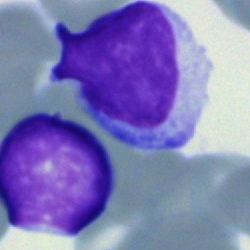
Q: What is the morphological classification of this cell?
A: A lymphocyte.